Bone marrow aspirate smear:
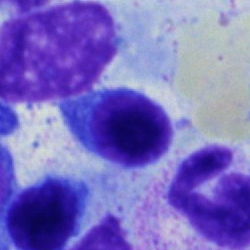

Cell type = lymphocyte.